Peripheral blood film:
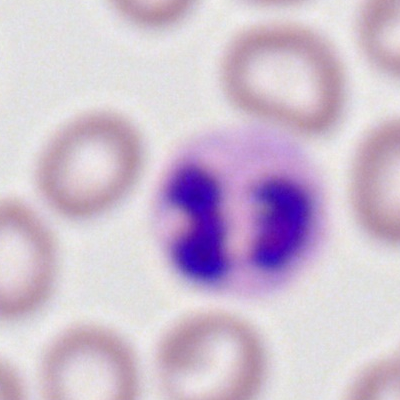
Specimen: peripheral blood film.
Cell type: segmented neutrophil.